Bone marrow aspirate smear: 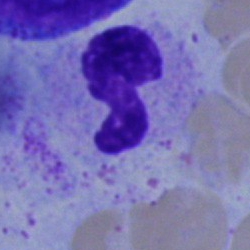

Classification — neutrophil (segmented).